Bone marrow smear: 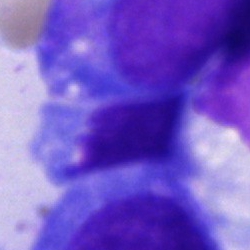Specimen: bone marrow aspirate smear.
Classification: unidentifiable cell.